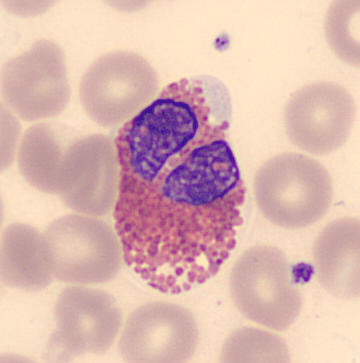 Eosinophilic granulocyte. Acquisition: Peripheral blood smear.